Peripheral blood film; 100× oil immersion — 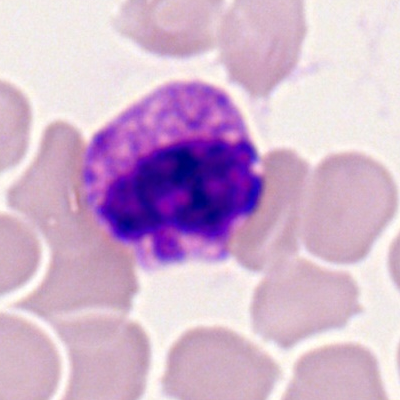 This is a basophil.